May-Grünwald-Giemsa stain. Bone marrow aspirate smear — 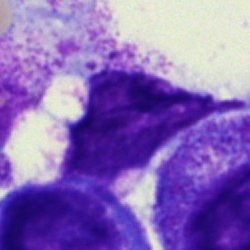
This is an artefact.